Bone marrow aspirate smear; 250 by 250 pixels.
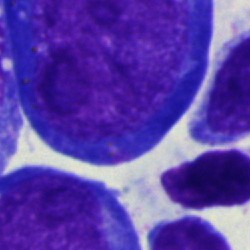

The cell type is blast.